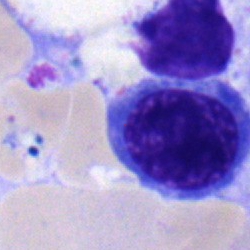Q: What cell is this?
A: It is a nucleated red blood cell.